Brightfield microscopy, 40× oil immersion. Bone marrow smear — 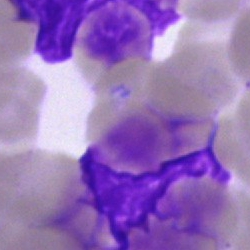{"cell_type": "artifact"}